MGG-stained · bone marrow smear · field centered on one cell
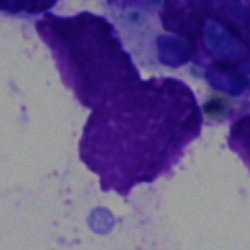 Impression — artefact.